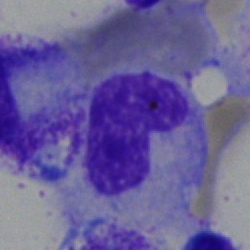Bone marrow aspirate smear, cell at the center — band-form neutrophil.